250×250 px · bone marrow smear — 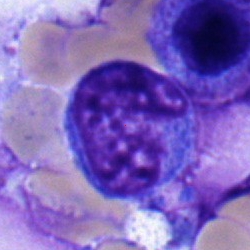

Impression — monocyte.